Bone marrow aspirate smear; May-Grünwald-Giemsa stain
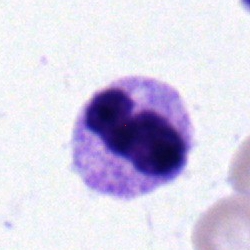

This is a neutrophil (band).